Bone marrow aspirate smear:
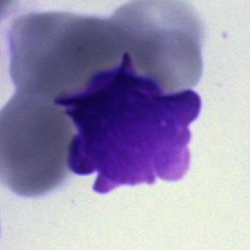 The cell is artefact.